Bone marrow smear — 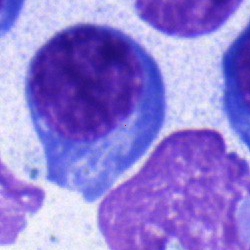Specimen: bone marrow smear.
Cell type: nucleated red cell.
Lineage: erythroid.